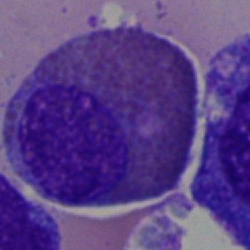Cell type — eosinophilic granulocyte.